Bone marrow smear:
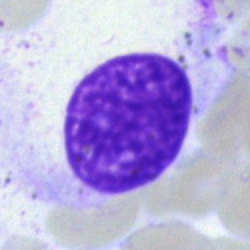
Classification = artifact.